Image size 250×250; bone marrow aspirate smear — 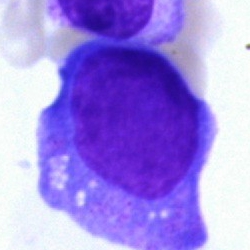

Blast.